May-Grünwald-Giemsa/Pappenheim stain. Bone marrow aspirate smear
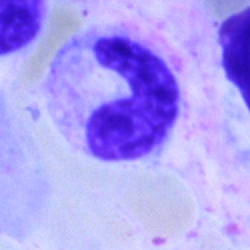 Band neutrophil.